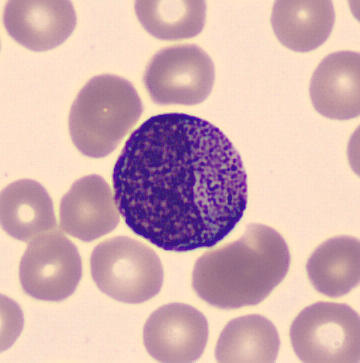

Cell at the center identified as a myelocyte.
Acquisition: Peripheral blood film.